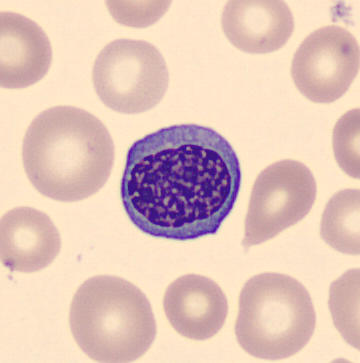Peripheral blood smear. Identified as a normoblast.